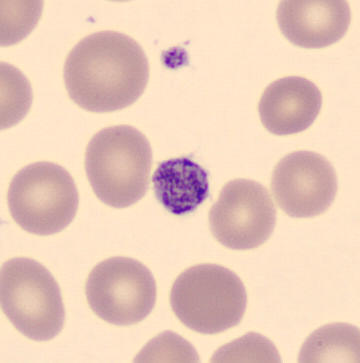

A thrombocyte on a peripheral blood smear.